Bone marrow smear:
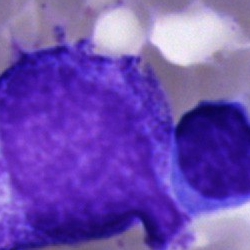
The morphological class is unidentifiable cell.